Bone marrow aspirate smear — 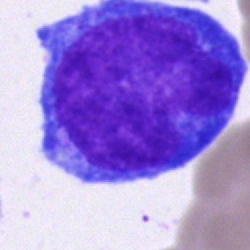

A blast.